Bone marrow smear: 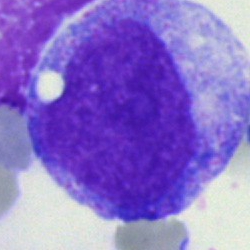Specimen: bone marrow aspirate smear.
Classification: blast.